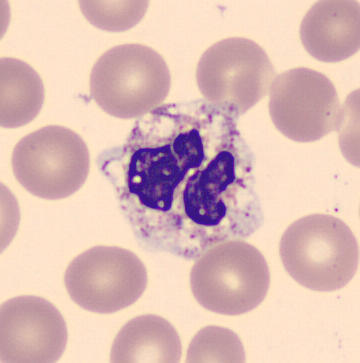
Specimen: peripheral blood smear.
Classification: neutrophil (segmented).
Lineage: myeloid.